Bone marrow aspirate smear:
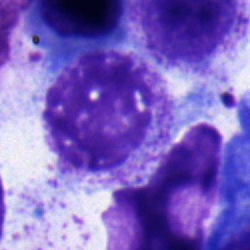{"cell_type": "myelocyte", "lineage": "myeloid"}